100× objective, oil immersion; peripheral blood smear; 400 by 400 pixels — 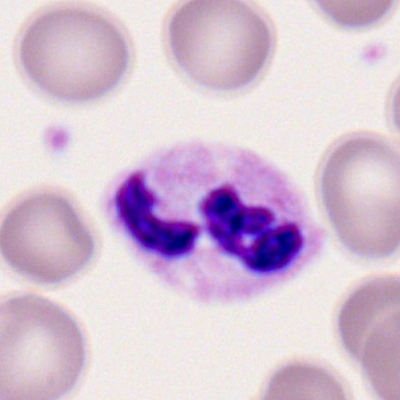

Specimen: peripheral blood smear.
Classification: segmented neutrophil.
Lineage: myeloid.